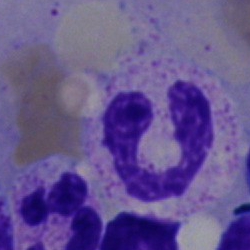 Polymorphonuclear neutrophil.